Bone marrow smear
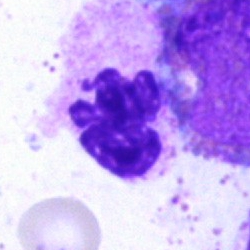
This is a segmented neutrophil.